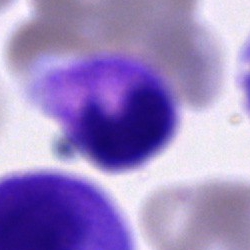

The morphological class is polymorphonuclear neutrophil.